Bone marrow smear:
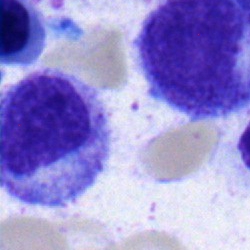
Specimen: bone marrow aspirate smear.
Cell type: metamyelocyte.